Bone marrow smear
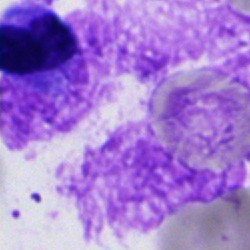
Cell — artefact.